40× oil immersion; bone marrow smear: 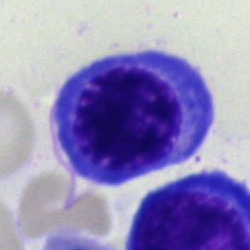
Cell type = normoblast.